May-Grünwald-Giemsa/Pappenheim stain. Bone marrow aspirate smear. Single-cell crop: 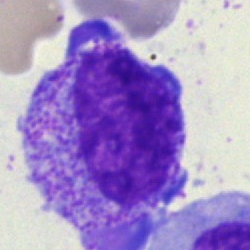A promyelocyte.